Bone marrow aspirate smear — 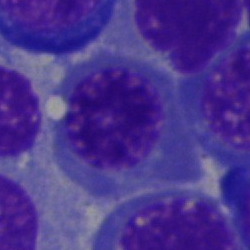

Morphology — nucleated red cell.